Bone marrow aspirate smear. Cropped around one cell
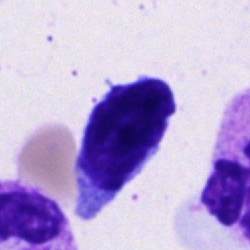
Cell at the center identified as a lymphocyte.